Bone marrow aspirate smear.
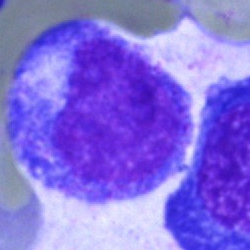{"cell_type": "promyelocyte"}